Bone marrow aspirate smear:
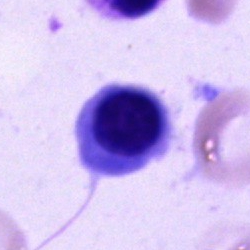Classification — nucleated red cell.